Bone marrow smear: 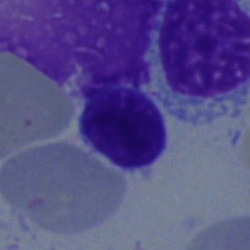 The classification is lymphocyte.